Romanowsky stain; peripheral blood smear; 400 by 400 pixels — 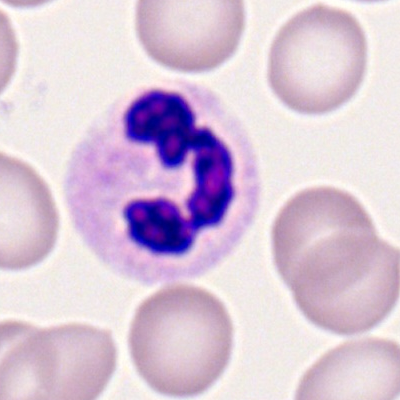 This is a polymorphonuclear neutrophil.